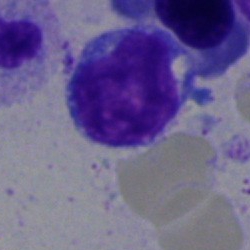Cell at the center identified as a lymphocyte.